Bone marrow aspirate smear; brightfield, 40× oil-immersion objective.
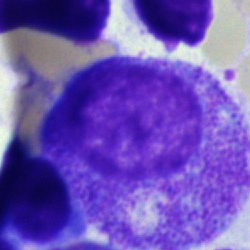

This is a promyelocyte.